Bone marrow smear: 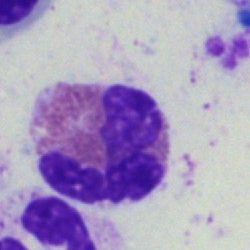 Specimen: bone marrow aspirate smear.
Classification: eosinophil.
Lineage: myeloid.